Cell of interest centered in the field. Bone marrow aspirate smear — 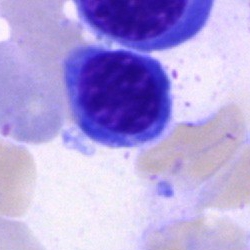
Specimen: bone marrow smear.
Morphological class: erythroblast.